Bone marrow aspirate smear
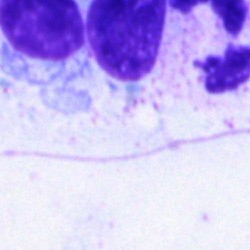 Cell at the center identified as an artifact.